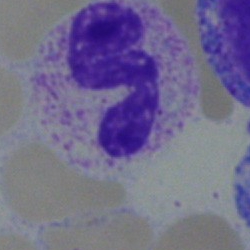
Morphological class = polymorphonuclear neutrophil.